Bone marrow aspirate smear · 250 by 250 pixels · brightfield microscopy, 40× oil immersion — 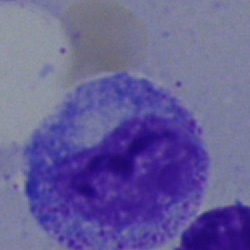 Cell = promyelocyte.